Romanowsky stain · 400×400 · peripheral blood smear
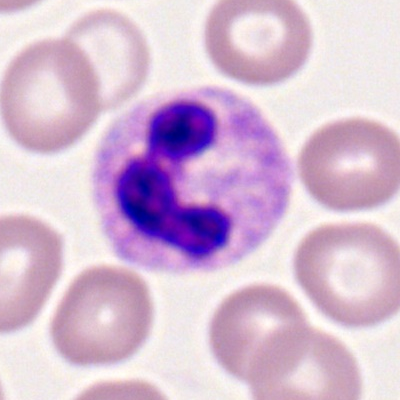
Morphology consistent with a segmented neutrophil.